Image size 250×250. 40× oil immersion. Bone marrow aspirate smear: 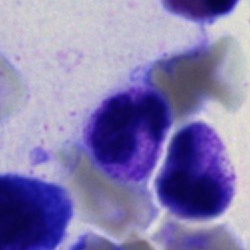Classification = polymorphonuclear neutrophil.